Bone marrow smear.
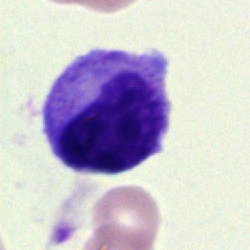
This is a metamyelocyte.